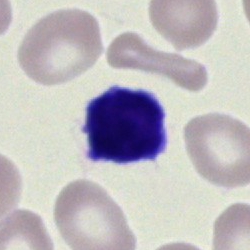Specimen: bone marrow aspirate smear.
Cell type: lymphocyte.
Lineage: lymphoid.